Bone marrow aspirate smear; field centered on one cell; MGG-stained: 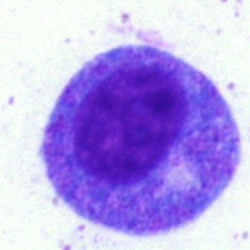

Morphological class — progranulocyte.